May-Grünwald-Giemsa/Pappenheim stain; bone marrow aspirate smear:
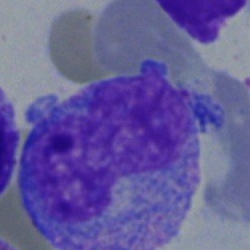 A promyelocyte.